250 by 250 pixels · bone marrow smear
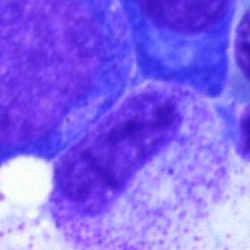

Q: What is shown here?
A: A band-form neutrophil.